Bone marrow aspirate smear.
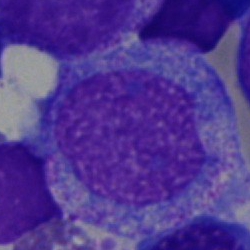 The cell shown is a promyelocyte.